40× objective, oil immersion; bone marrow aspirate smear — 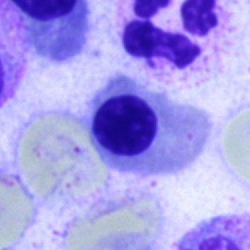Nucleated red blood cell.